Bone marrow smear:
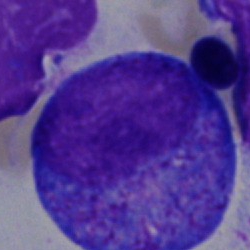Specimen: bone marrow aspirate smear.
Cell type: progranulocyte.
Lineage: myeloid.